Cell of interest centered in the field · bone marrow aspirate smear:
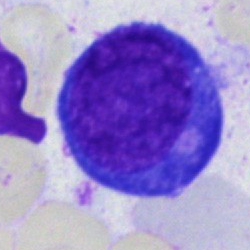Specimen: bone marrow aspirate smear.
Morphological class: proerythroblast.
Lineage: erythroid.